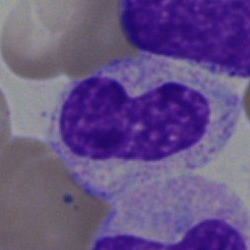
A neutrophil (band) on a bone marrow smear.